Cell of interest centered in the field; bone marrow smear:
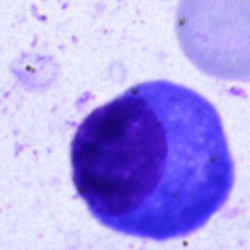 This is a plasma cell.